Single-cell crop · bone marrow aspirate smear.
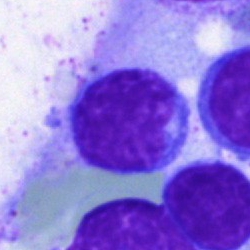
The cell shown is a lymphocyte.